Pappenheim-stained. Bone marrow aspirate smear:
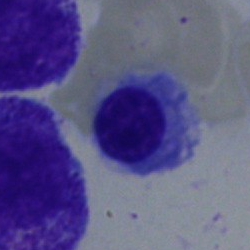

This is a nucleated red cell.